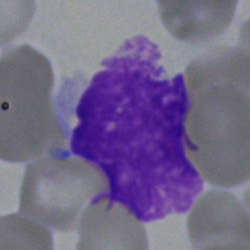
Impression → blast.